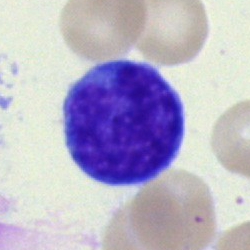Q: Which cell type is shown here?
A: Lymphocyte.